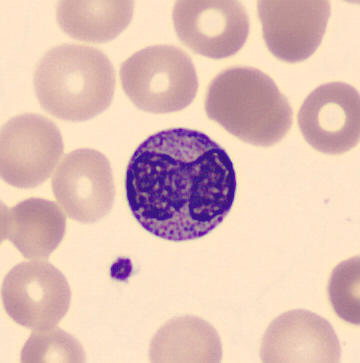

Image: Peripheral blood film.
Q: What is this?
A: It is a metamyelocyte.